Bone marrow aspirate smear.
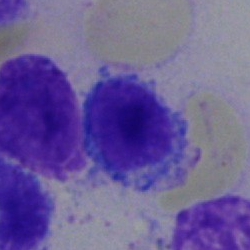
{"cell_type": "lymphocyte"}